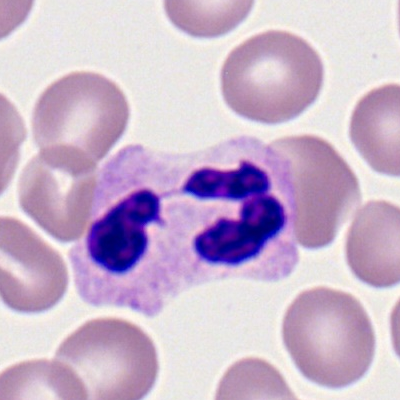
Showing a segmented neutrophil.